Brightfield microscopy, 40× oil immersion. Bone marrow aspirate smear
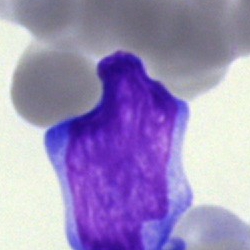 A blast.